Bone marrow aspirate smear; brightfield, 40× oil-immersion objective; 250×250 — 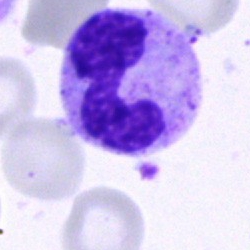

Morphology consistent with a polymorphonuclear neutrophil.